Brightfield, 40× oil-immersion objective. Bone marrow smear.
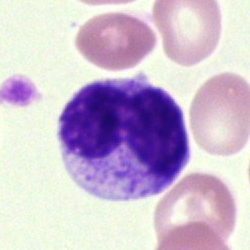
This is a band-form neutrophil.